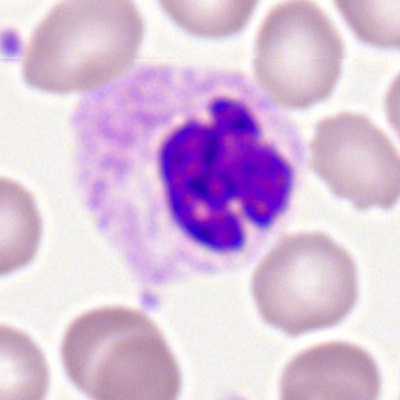
Specimen: peripheral blood film.
Cell type: neutrophil (segmented).
Lineage: myeloid.